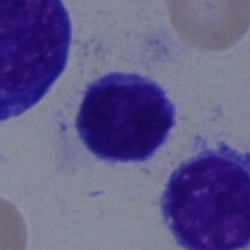 Specimen: bone marrow smear.
Cell type: lymphocyte.
Lineage: lymphoid.